Peripheral blood smear · 400 by 400 pixels.
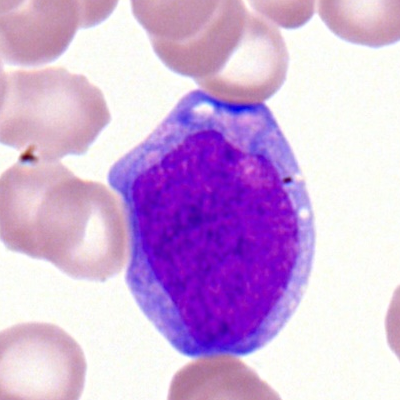 Q: What type of cell is this?
A: A myeloblast.